Bone marrow smear — 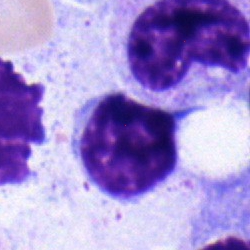

Impression → lymphocyte.